Cell of interest centered in the field; bone marrow smear.
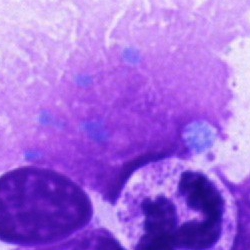
{"cell_type": "artifact"}